Field centered on one cell; bone marrow smear.
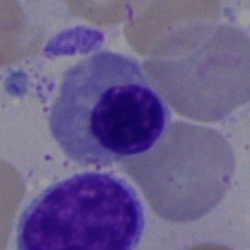 Specimen: bone marrow smear.
Classification: nucleated red blood cell.
Lineage: erythroid.